Peripheral blood smear
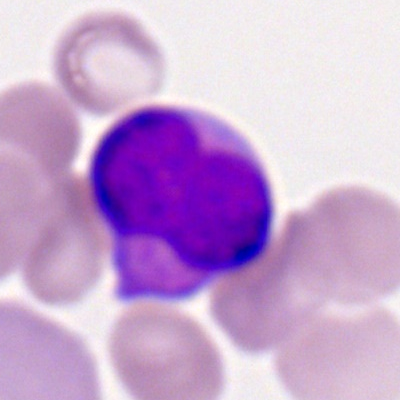
Morphology — myeloid blast.